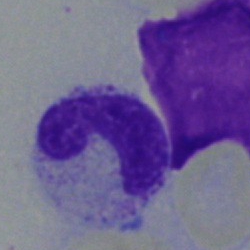A stab cell on a bone marrow smear.